Image size 250×250. Bone marrow smear
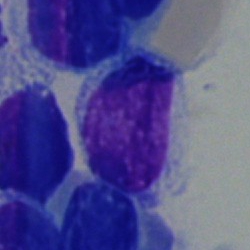
Impression — lymphocyte.